Brightfield microscopy, 40× oil immersion; field centered on one cell; bone marrow smear — 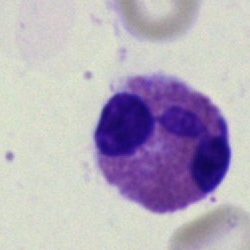Specimen: bone marrow aspirate smear.
Cell: eosinophilic granulocyte.
Lineage: myeloid.